Bone marrow smear:
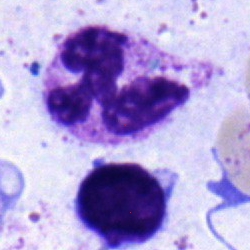 Specimen: bone marrow smear.
Cell type: segmented neutrophil.
Lineage: myeloid.